Bone marrow smear.
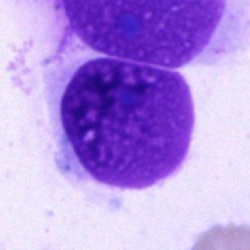
Showing an artefact.